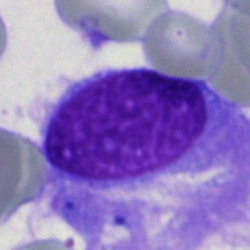Morphological class = artefact.